Field centered on one cell; 40× objective, oil immersion; bone marrow smear
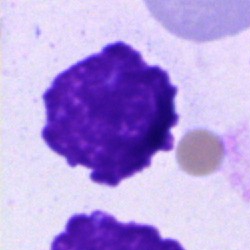

The cell is artefact.